40× oil immersion. Pappenheim-stained. Bone marrow aspirate smear: 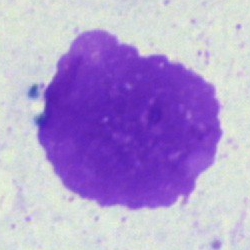

Q: What is shown here?
A: This is an artefact.